May-Grünwald-Giemsa stain. Bone marrow smear: 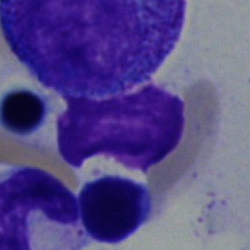
Classification: lymphocyte.